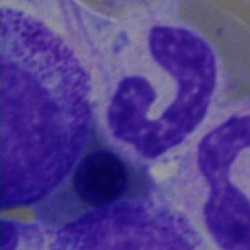
Single-cell crop from a bone marrow smear: neutrophil (segmented).